250 by 250 pixels; brightfield, 40× oil-immersion objective; bone marrow smear: 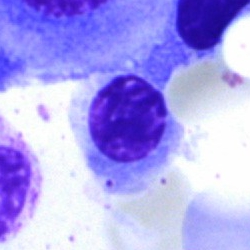 {"cell_type": "normoblast"}